Brightfield, 40× oil-immersion objective · MGG-stained · bone marrow aspirate smear: 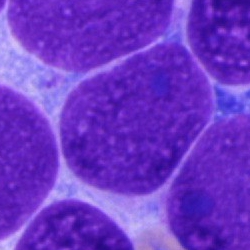Cell at the center identified as an artefact.